Bone marrow aspirate smear: 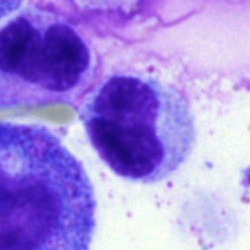

Cell at the center identified as a metamyelocyte.